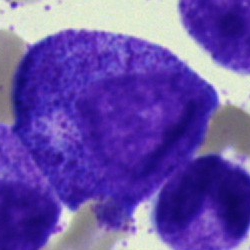 Promyelocyte.